MGG-stained. Bone marrow aspirate smear — 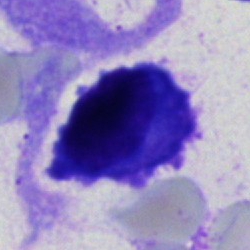 Q: Identify the cell.
A: A plasma cell.